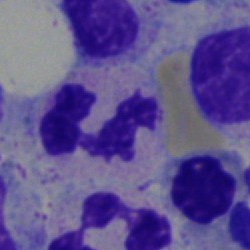The cell shown is a segmented neutrophil.